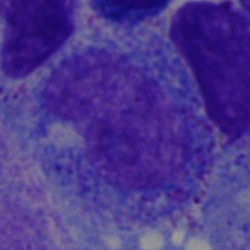Q: What is shown here?
A: A promyelocyte.